Bone marrow aspirate smear · 40× objective, oil immersion · field centered on one cell
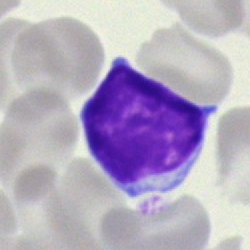
Specimen: bone marrow smear.
Cell: lymphocyte.
Lineage: lymphoid.